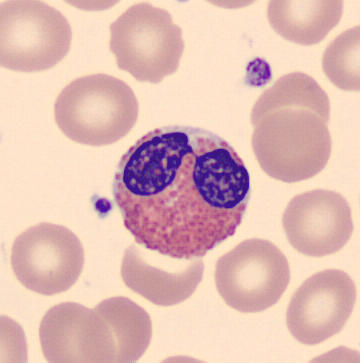
Image: Image size 360×363.
Specimen: peripheral blood smear.
Cell type: eosinophil.
Lineage: myeloid.